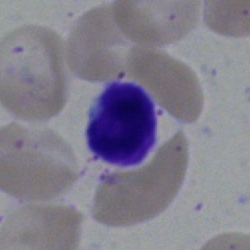 The cell shown is a lymphocyte.